250×250 · bone marrow aspirate smear
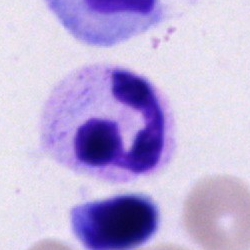

Cell = segmented neutrophil.